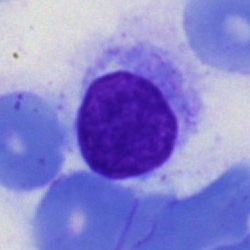Showing a hairy cell.